250×250; bone marrow aspirate smear; May-Grünwald-Giemsa/Pappenheim stain:
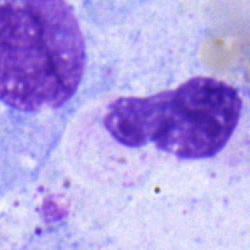
This is a polymorphonuclear neutrophil.